Image size 250×250. Bone marrow smear. Cell of interest centered in the field
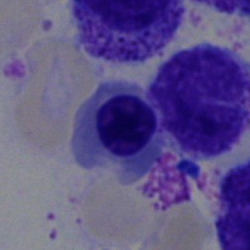 Cell type — normoblast.